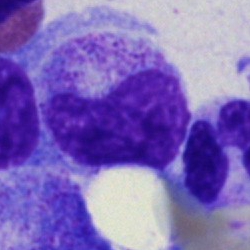
Specimen: bone marrow smear.
Classification: neutrophil (band).
Lineage: myeloid.